Bone marrow aspirate smear; 250×250
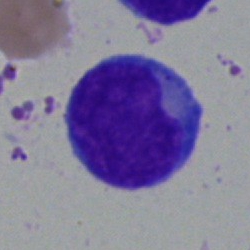 A blast.